Bone marrow aspirate smear:
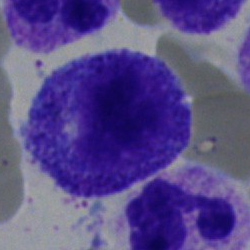
A progranulocyte.